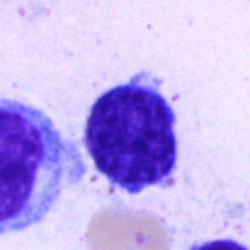

Cell type — lymphocyte.